Single-cell crop · bone marrow smear · 40× oil immersion — 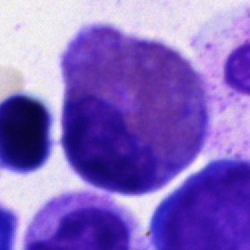Q: What cell is this?
A: This is an eosinophilic granulocyte.